Peripheral blood smear — 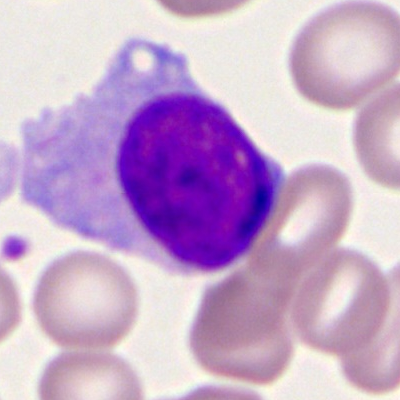

Morphology consistent with a monocyte.